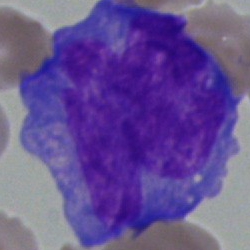Morphology → blast cell.